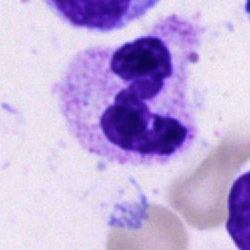
Classification = segmented neutrophil.